Bone marrow aspirate smear — 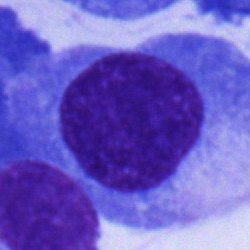

Cell at the center identified as a plasmacyte.